Bone marrow aspirate smear — 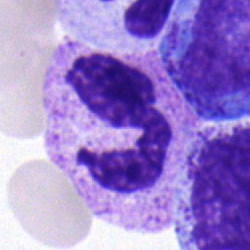

Cell at the center identified as a polymorphonuclear neutrophil.